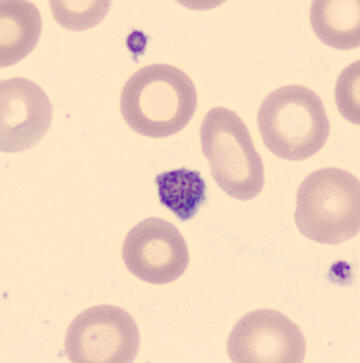
Preparation: CellaVision DM96 digital cell image. Peripheral blood smear.

Morphology consistent with a platelet (thrombocyte).